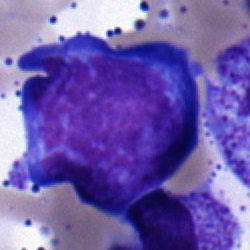 Q: What cell is this?
A: This is a proerythroblast.